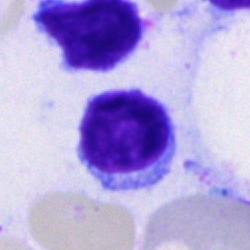This is a lymphocyte.